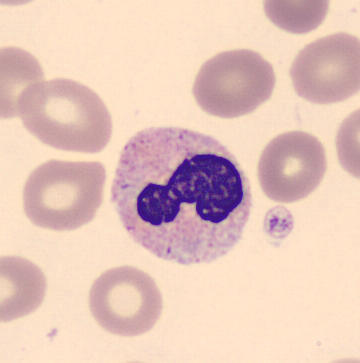

Image: Peripheral blood film.
Q: What type of cell is this?
A: It is a band-form neutrophil.